Bone marrow aspirate smear:
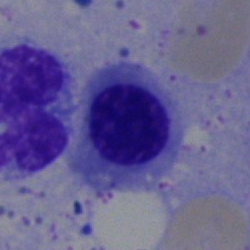 Showing a nucleated red blood cell.